Bone marrow aspirate smear; cropped around one cell — 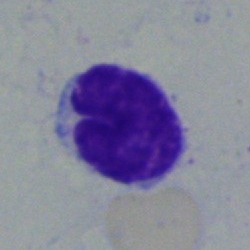 Morphological class: lymphocyte.